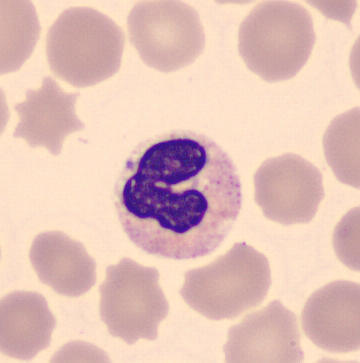
This is a band-form neutrophil. Peripheral blood film.